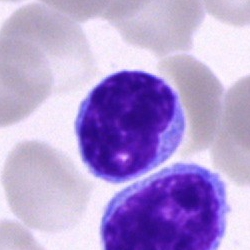 Q: What type of cell is this?
A: A lymphocyte.